Bone marrow smear — 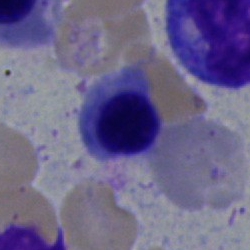

Showing a nucleated red cell.